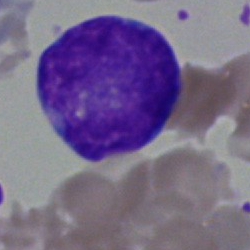 Morphology → blast.